Bone marrow smear — 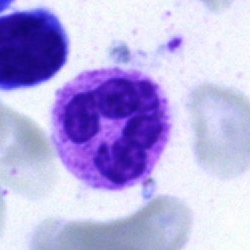 Classification — polymorphonuclear neutrophil.